Bone marrow aspirate smear
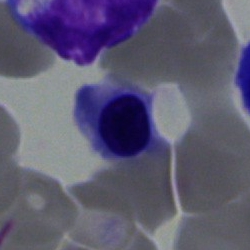 Cell at the center identified as an erythroblast.